Bone marrow smear.
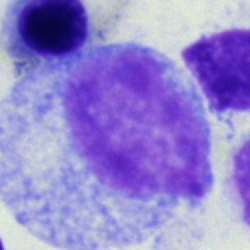

Q: Which cell type is shown here?
A: It is a proerythroblast.